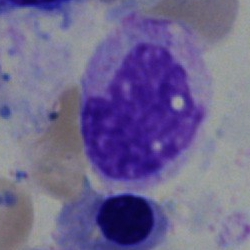 Q: What type of cell is this?
A: Segmented neutrophil.